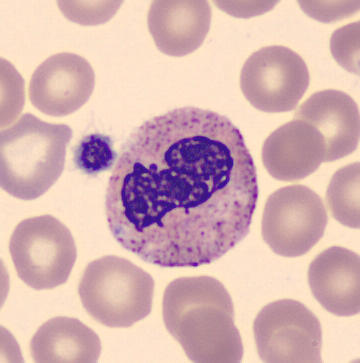 Neutrophil (segmented). Peripheral blood film.